Bone marrow aspirate smear · 250 by 250 pixels — 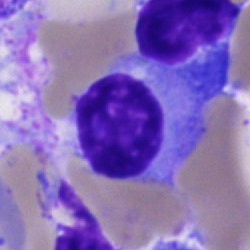 Q: Which cell type is shown here?
A: This is a plasmacyte.